Peripheral blood smear.
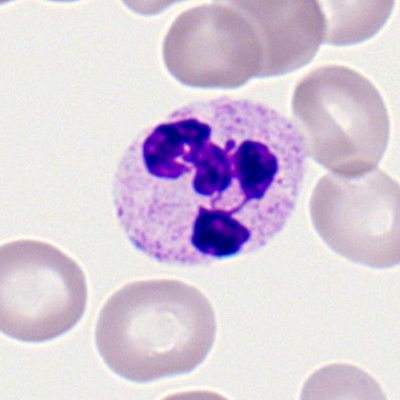 Neutrophil (segmented).